Cropped around one cell. Bone marrow aspirate smear. MGG-stained: 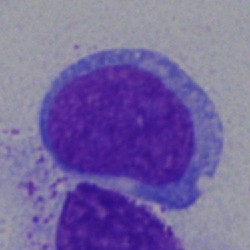Morphological class: promyelocyte.